Bone marrow smear; cropped around one cell — 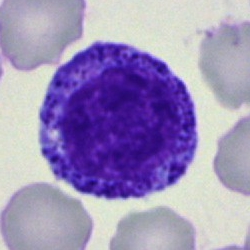 Q: What cell is this?
A: It is a promyelocyte.